Peripheral blood smear: 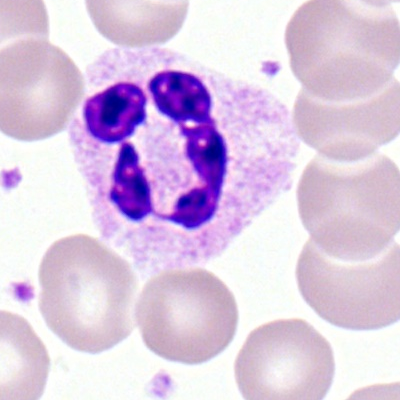Cell = neutrophil (segmented).